Pappenheim-stained. Bone marrow aspirate smear:
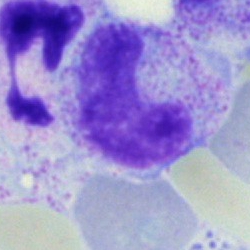 The classification is neutrophil (band).